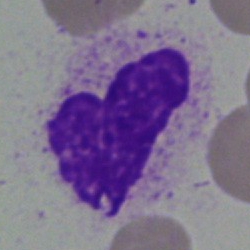
Artifact.